40× objective, oil immersion. Bone marrow smear
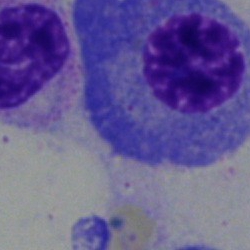

Impression — plasma cell.